Bone marrow aspirate smear:
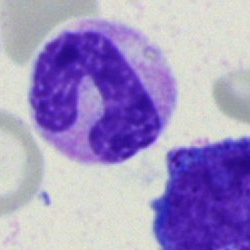

Classification = stab cell.